Bone marrow aspirate smear.
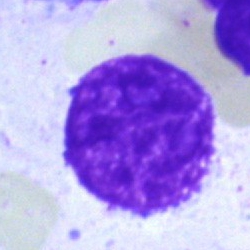Morphology consistent with an artefact.